Bone marrow smear; 40× objective, oil immersion; single-cell crop:
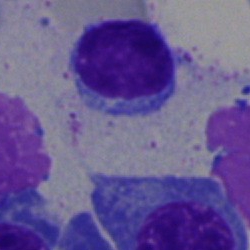Lymphocyte.